Bone marrow aspirate smear; 250 by 250 pixels:
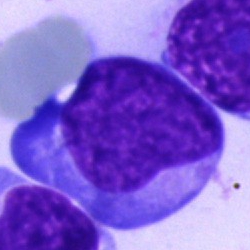

Blast.